Bone marrow smear · 40× objective, oil immersion — 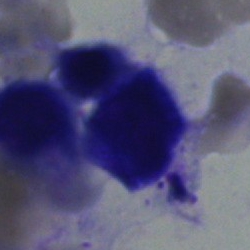 Specimen: bone marrow smear.
Classification: normoblast.
Lineage: erythroid.